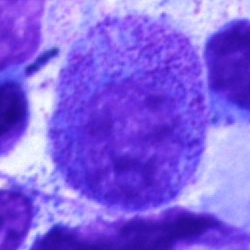 Cell — myelocyte.